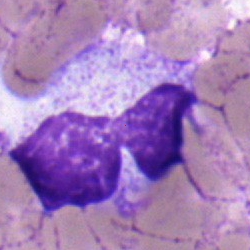 Cell at the center identified as a neutrophil (band).